MGG-stained · field centered on one cell · bone marrow smear: 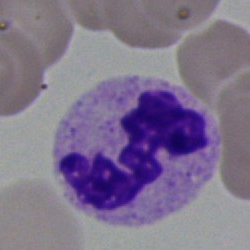Cell type — polymorphonuclear neutrophil.